Bone marrow aspirate smear; MGG-stained; field centered on one cell — 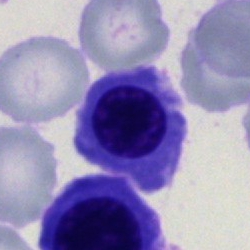 Specimen: bone marrow aspirate smear.
Classification: nucleated red cell.